Bone marrow aspirate smear. 250 by 250 pixels: 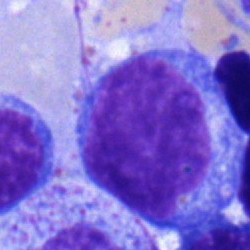

The cell shown is a lymphocyte.